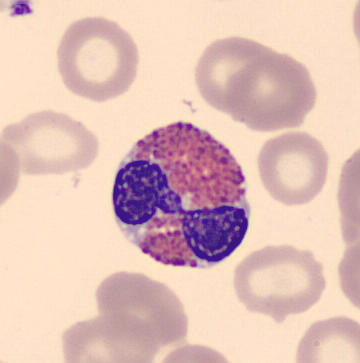
From a peripheral blood smear: an eosinophil.